Peripheral blood film:
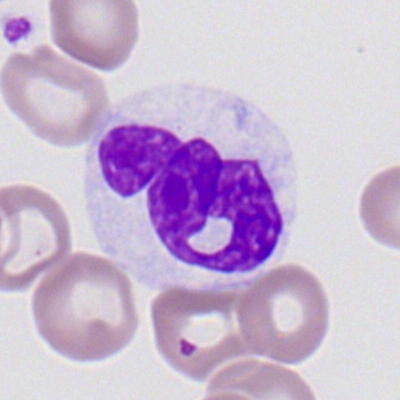

Impression → segmented neutrophil.